Peripheral blood film — 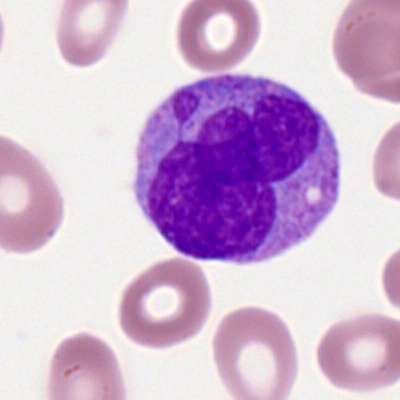

Q: What is shown here?
A: Monocyte.